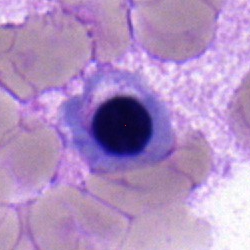

Classification — normoblast.